Bone marrow smear: 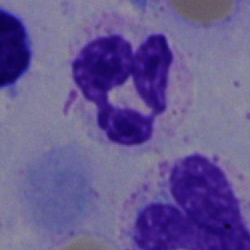

Cell — polymorphonuclear neutrophil.